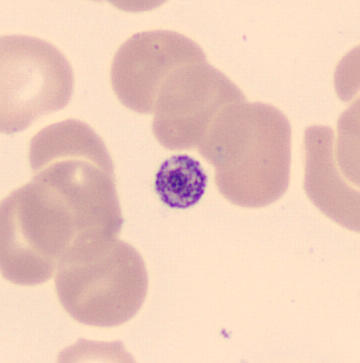

Acquisition: Peripheral blood film · automated cell imaging (CellaVision DM96).
Thrombocyte.